Peripheral blood smear · Romanowsky-type stain.
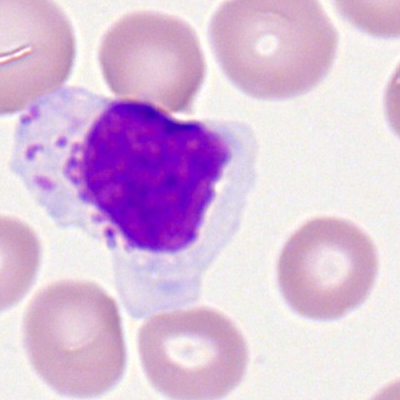 Morphology consistent with a typical lymphocyte.